Bone marrow aspirate smear — 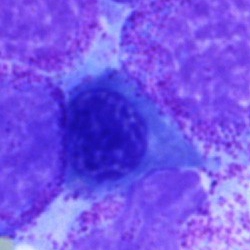
{"cell_type": "nucleated red blood cell", "lineage": "erythroid"}